Field centered on one cell; bone marrow aspirate smear — 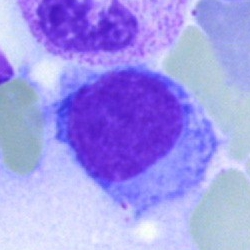

Morphology → hairy cell.